Bone marrow aspirate smear; 250×250 px
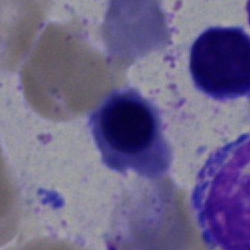

Impression — nucleated red blood cell.